Bone marrow aspirate smear · 250×250.
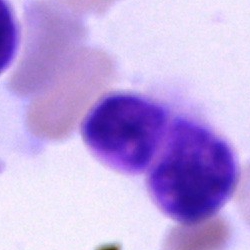

Showing an artefact.